Field centered on one cell; bone marrow smear; brightfield microscopy, 40× oil immersion.
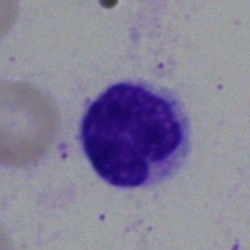Classification: lymphocyte.